Bone marrow smear. Brightfield microscopy, 40× oil immersion:
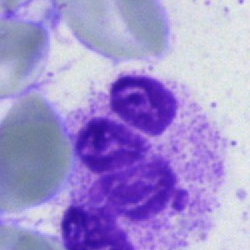This is a neutrophil (segmented).